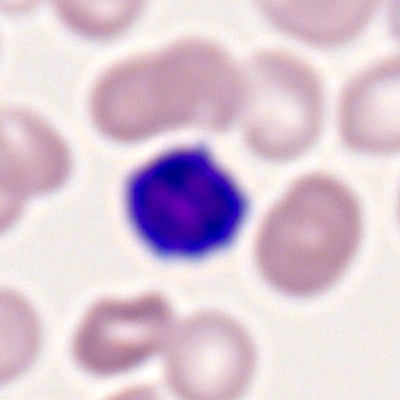
Peripheral blood film, cell at the center — lymphocyte.